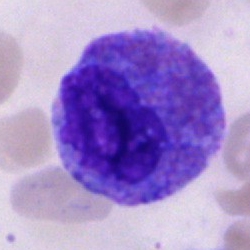The cell shown is an eosinophilic granulocyte.